Bone marrow aspirate smear.
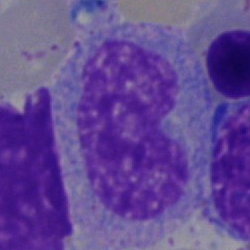
Q: Identify the cell.
A: It is a monocyte.